Bone marrow aspirate smear — 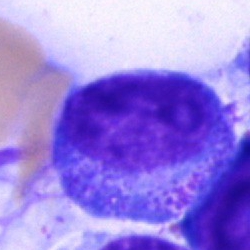 The morphological class is progranulocyte.